Peripheral blood smear: 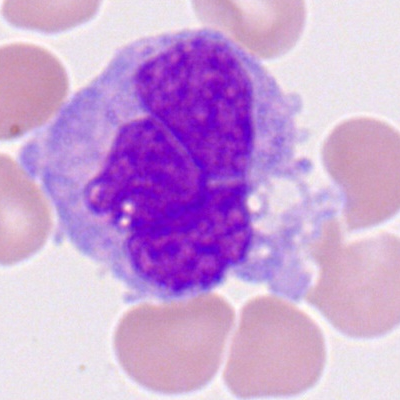

Specimen: peripheral blood film.
Classification: monocyte.
Lineage: myeloid.